Peripheral blood smear — 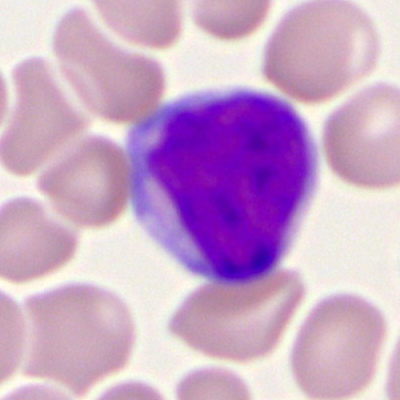 Cell type: myeloid blast.